Bone marrow smear: 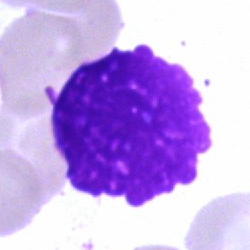 Q: What is shown here?
A: Artefact.